Image size 400×400 · peripheral blood film.
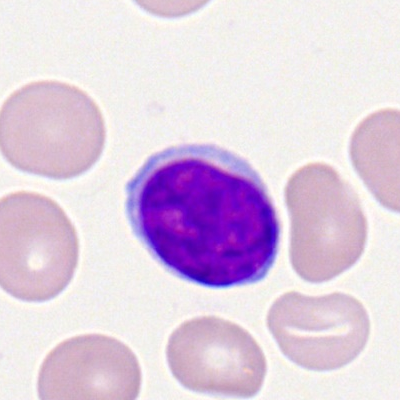
Cell at the center identified as a typical lymphocyte.